Bone marrow aspirate smear.
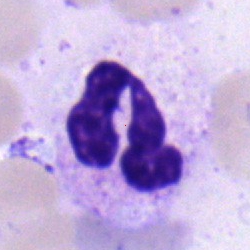 Q: What cell is this?
A: A neutrophil (segmented).